Bone marrow aspirate smear: 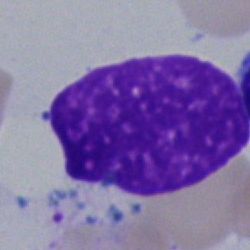

Q: What is shown here?
A: This is an artefact.